M8 digital microscope (Precipoint), 100× oil immersion · peripheral blood film
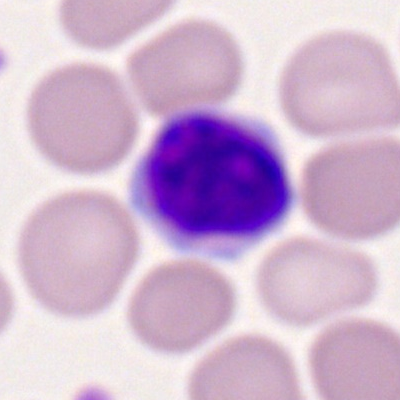Classification: lymphocyte.